Bone marrow aspirate smear — 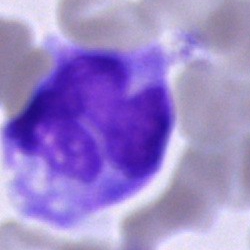
Showing a monocyte.